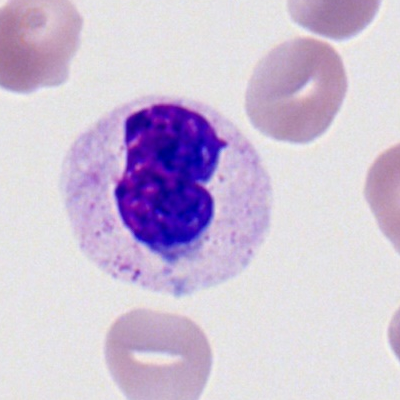The cell type is neutrophil (segmented).